Bone marrow smear: 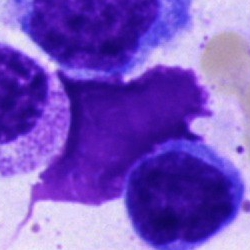

Specimen: bone marrow aspirate smear.
Cell: artifact.